Bone marrow aspirate smear
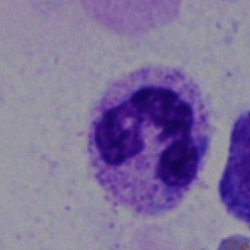Morphology consistent with a polymorphonuclear neutrophil.